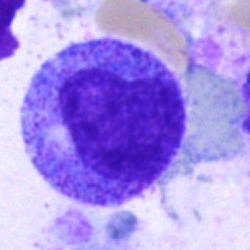

Morphology → progranulocyte.